Peripheral blood smear · Romanowsky-type stain · 400 by 400 pixels
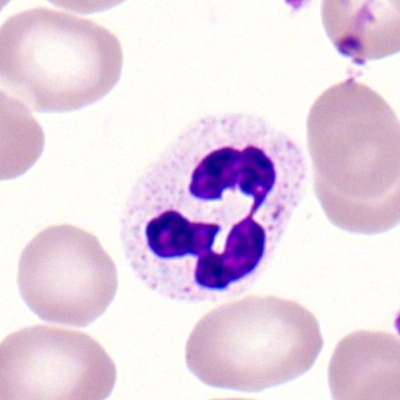
Q: What is the morphological classification of this cell?
A: A segmented neutrophil.